Bone marrow smear: 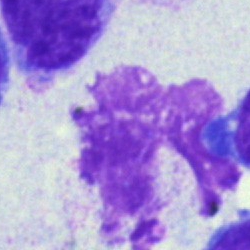

Cell at the center identified as an artifact.